Peripheral blood film: 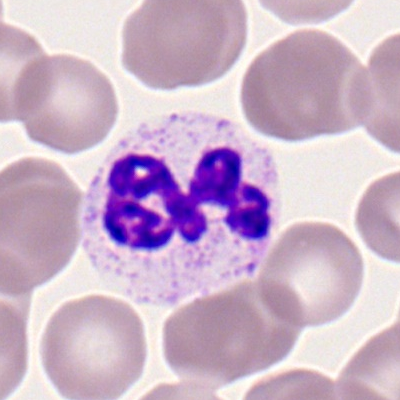
Impression — neutrophil (segmented).